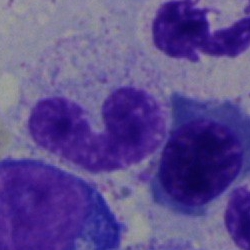

Morphology — band-form neutrophil.